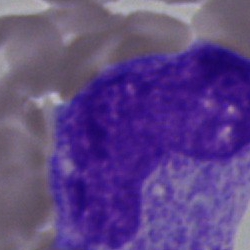

Cell type = promyelocyte.